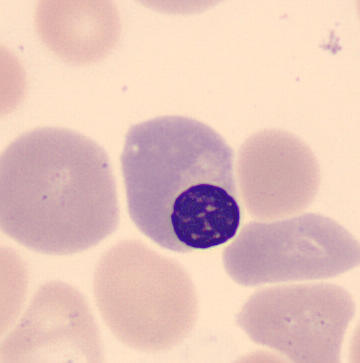

Cell type = nucleated red blood cell. Preparation: 360×363 px · single-cell crop · peripheral blood film.